Peripheral blood smear
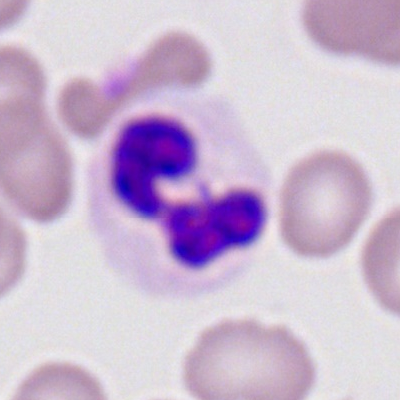
Morphology consistent with a neutrophil (segmented).